Bone marrow aspirate smear — 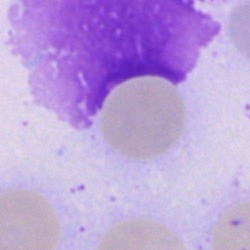Specimen: bone marrow aspirate smear.
Morphological class: artefact.